Brightfield, 40× oil-immersion objective; Pappenheim-stained; bone marrow aspirate smear:
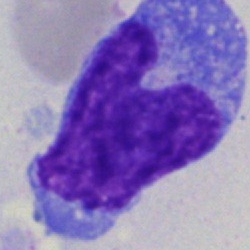 Impression — blast.